Bone marrow smear — 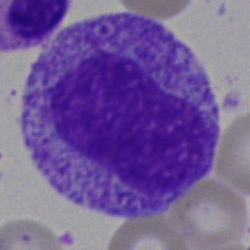Classification — promyelocyte.